Bone marrow aspirate smear
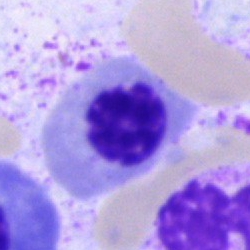 The cell is nucleated red cell.